Pappenheim-stained · bone marrow smear: 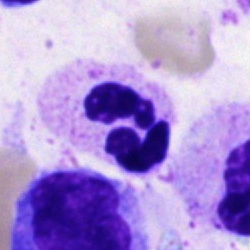{"cell_type": "segmented neutrophil", "lineage": "myeloid"}